May-Grünwald-Giemsa stain. Bone marrow aspirate smear: 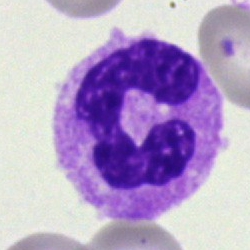 The cell type is neutrophil (segmented).